Cropped around one cell; bone marrow aspirate smear; 250×250 px:
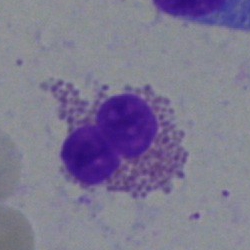

Impression — eosinophil.